250×250 · Pappenheim-stained · bone marrow aspirate smear — 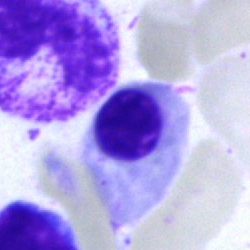 A nucleated red cell.